Bone marrow smear. Image size 250×250:
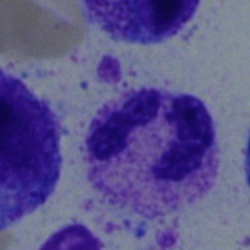Q: What cell is this?
A: It is a segmented neutrophil.